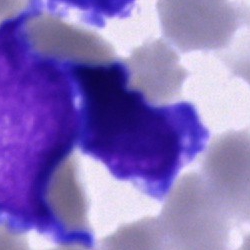The classification is blast cell.